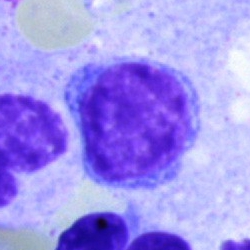Specimen: bone marrow aspirate smear.
Classification: lymphocyte.
Lineage: lymphoid.